Bone marrow smear; 40× oil immersion — 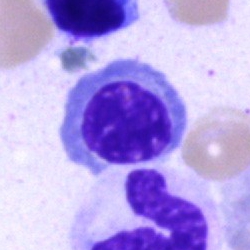 This is a nucleated red blood cell.